Peripheral blood smear — 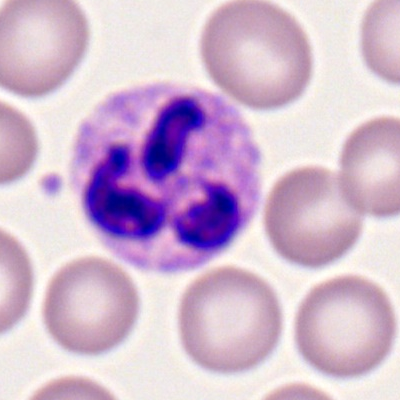 A segmented neutrophil.